May-Grünwald-Giemsa stain. Single-cell crop. Bone marrow smear.
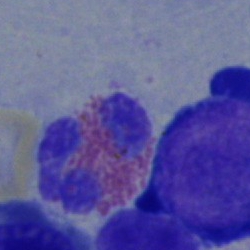 This is an eosinophil.